Bone marrow smear
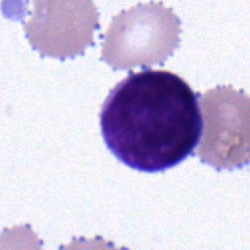
Q: What cell is this?
A: This is a blast cell.